Peripheral blood smear — 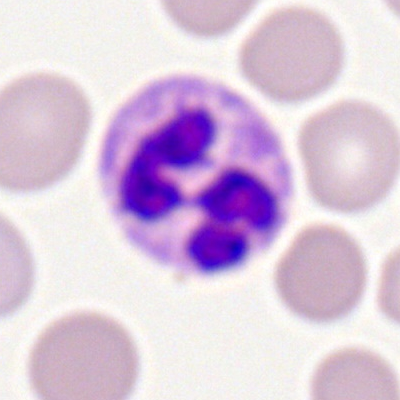 The cell shown is a segmented neutrophil.